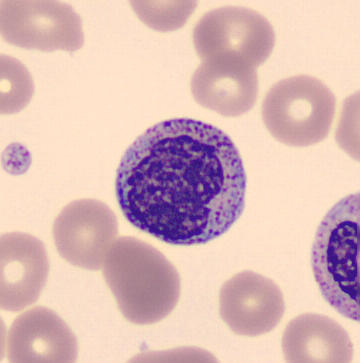
Acquisition: Peripheral blood film.

Morphology consistent with a myelocyte.